Bone marrow smear
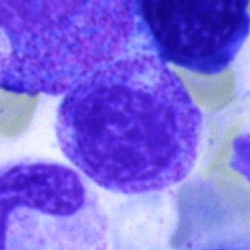 The classification is myelocyte.